Bone marrow smear — 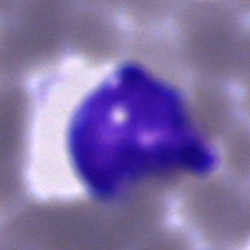Impression → blast.